Field centered on one cell · bone marrow aspirate smear.
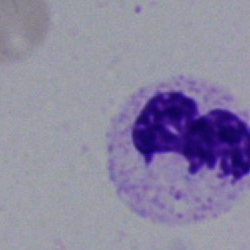
Specimen: bone marrow smear.
Cell type: segmented neutrophil.
Lineage: myeloid.